Brightfield microscopy, 40× oil immersion · bone marrow aspirate smear — 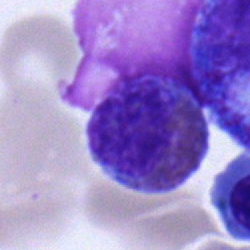 Morphology — eosinophilic granulocyte.